Bone marrow aspirate smear
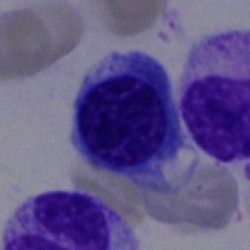A nucleated red blood cell.